Bone marrow smear.
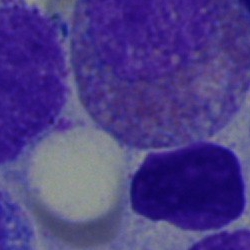
Q: What is shown here?
A: An eosinophilic granulocyte.